Bone marrow smear:
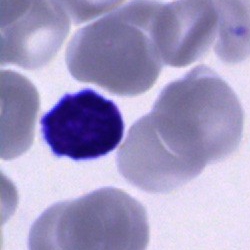This is a lymphocyte.